Cell of interest centered in the field · 250×250 px · bone marrow aspirate smear.
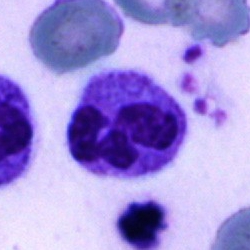Morphological class: neutrophil (segmented).